Bone marrow smear
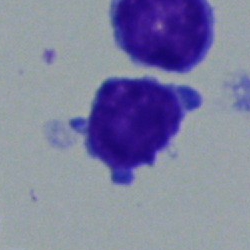 Classification — lymphocyte.